Bone marrow smear · 250×250 · brightfield, 40× oil-immersion objective: 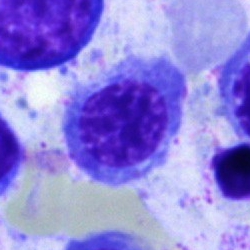
Nucleated red cell.